Peripheral blood smear: 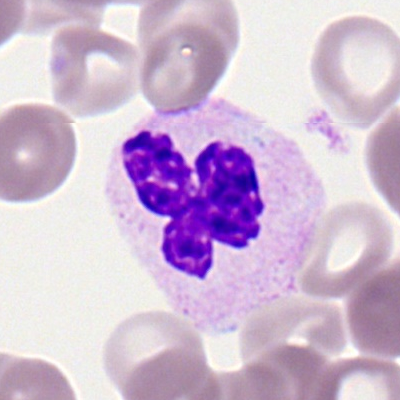

Morphology → segmented neutrophil.